Brightfield, 40× oil-immersion objective; single-cell crop; bone marrow smear:
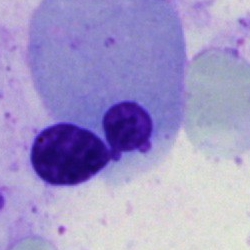 Classification = nucleated red cell.